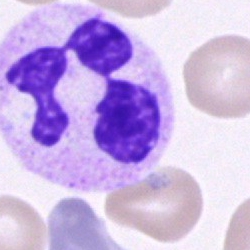

A segmented neutrophil on a bone marrow smear.